Field centered on one cell. Bone marrow smear
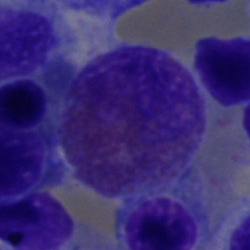

{"cell_type": "eosinophil", "lineage": "myeloid"}